Single-cell crop · peripheral blood film · Romanowsky-stained.
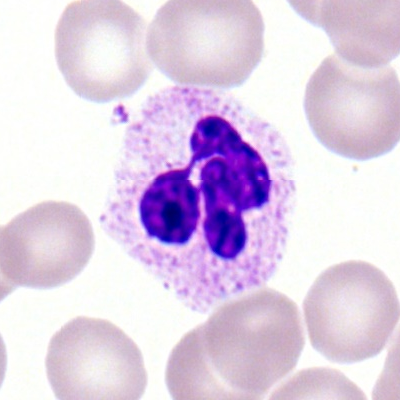

Impression — polymorphonuclear neutrophil.